Single-cell crop. 250 by 250 pixels. Bone marrow aspirate smear:
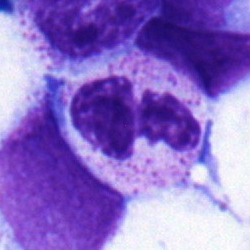 Classification — segmented neutrophil.